Bone marrow smear · Pappenheim-stained.
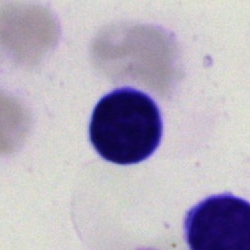
Specimen: bone marrow aspirate smear.
Morphological class: artifact.